Bone marrow smear
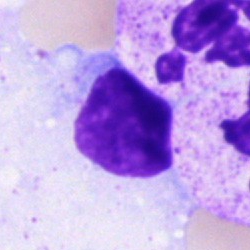 Morphology consistent with a lymphocyte.